Bone marrow aspirate smear; MGG-stained:
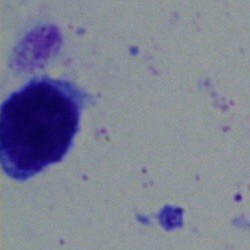
Q: Which cell type is shown here?
A: Lymphocyte.